Bone marrow aspirate smear — 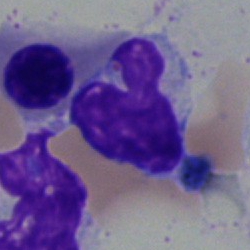

Morphology consistent with a lymphocyte.